Peripheral blood film; 100× oil immersion, 14.14 px/µm.
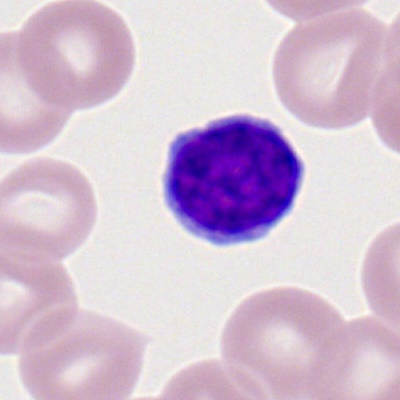

This is a typical lymphocyte.